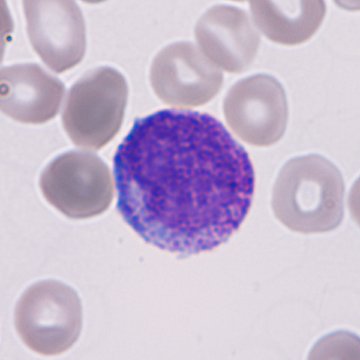
The cell shown is an immature granulocyte (promyelocyte, myelocyte or metamyelocyte).

May-Grünwald-Giemsa-stained; peripheral blood smear.